Bone marrow aspirate smear: 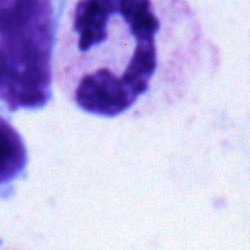Morphology — polymorphonuclear neutrophil.